40× objective, oil immersion. Bone marrow smear — 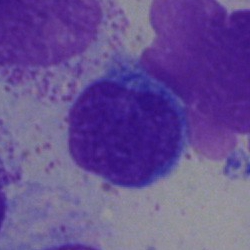

Cell at the center identified as a lymphocyte.